Pappenheim-stained. Bone marrow smear. 40× oil immersion — 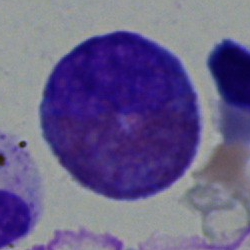
This is an eosinophil.